Bone marrow smear
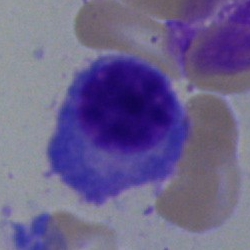

A plasma cell.